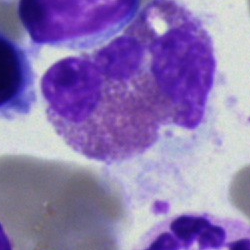

The cell shown is an eosinophil.